Bone marrow smear:
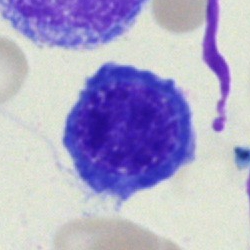 Q: Which cell type is shown here?
A: This is a normoblast.